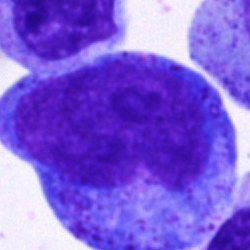

A progranulocyte.